Bone marrow smear.
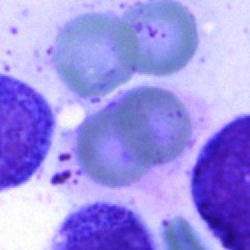
Morphological class: artifact.